Bone marrow smear; single-cell crop; May-Grünwald-Giemsa/Pappenheim stain
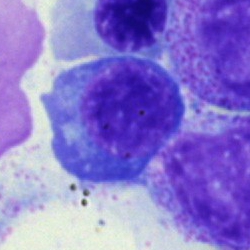
An erythroblast.